Cropped around one cell. CellaVision DM96. Peripheral blood film: 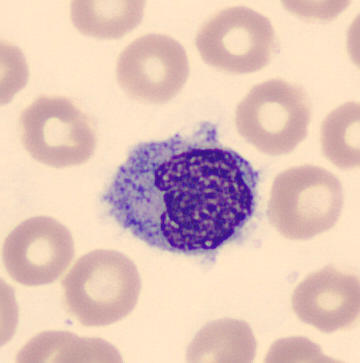

Specimen: peripheral blood film.
Classification: monocyte.